250 by 250 pixels. Bone marrow aspirate smear: 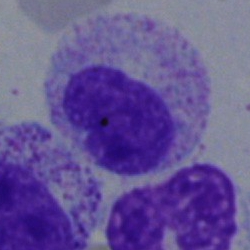 Morphology — metamyelocyte.